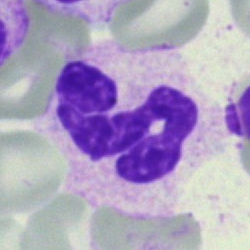
Cell = segmented neutrophil.